Bone marrow aspirate smear
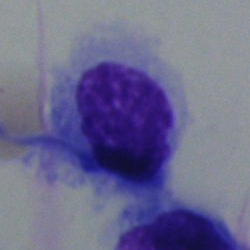 Specimen: bone marrow smear.
Classification: hairy cell.
Lineage: lymphoid.